Pappenheim-stained · bone marrow smear: 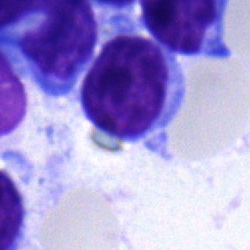
{"cell_type": "lymphocyte", "lineage": "lymphoid"}